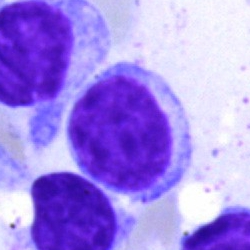
Bone marrow smear showing a lymphocyte.